Bone marrow aspirate smear — 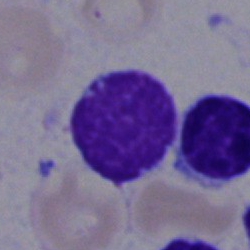Q: What is shown here?
A: It is a lymphocyte.